Bone marrow aspirate smear:
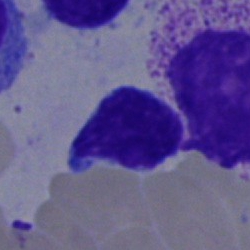

Specimen: bone marrow aspirate smear.
Cell: lymphocyte.